Romanowsky stain; peripheral blood film
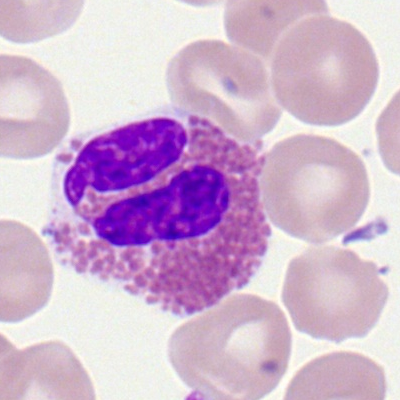

Specimen: peripheral blood smear.
Cell type: eosinophil.